MGG-stained; bone marrow smear; cell of interest centered in the field
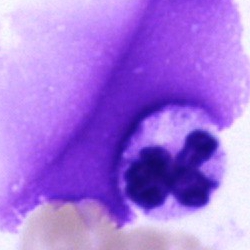 Specimen: bone marrow smear.
Morphological class: neutrophil (segmented).